Bone marrow smear: 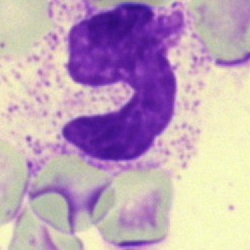Classification — band neutrophil.